250×250 · bone marrow smear — 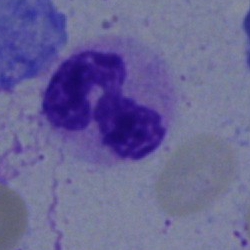Q: What is the morphological classification of this cell?
A: Segmented neutrophil.